Bone marrow aspirate smear; MGG-stained:
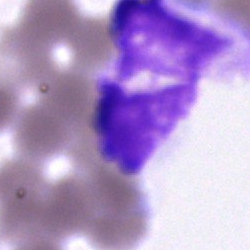
Cell at the center identified as an artefact.